Bone marrow aspirate smear — 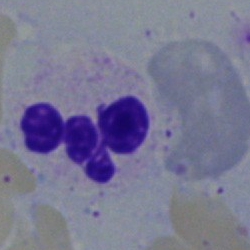 Cell at the center identified as a neutrophil (segmented).